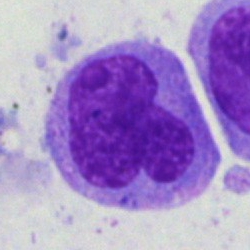 A monocyte.